Bone marrow aspirate smear: 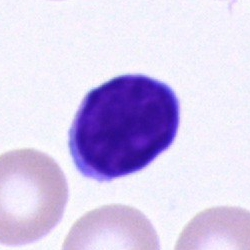
Cell — lymphocyte.